Bone marrow aspirate smear. May-Grünwald-Giemsa/Pappenheim stain
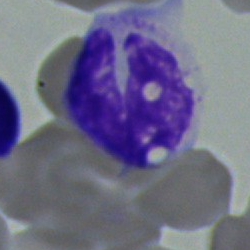

The cell shown is a monocyte.